Bone marrow aspirate smear · May-Grünwald-Giemsa/Pappenheim stain
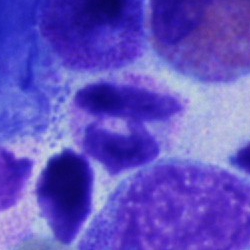
Morphology consistent with a neutrophil (segmented).